Bone marrow aspirate smear.
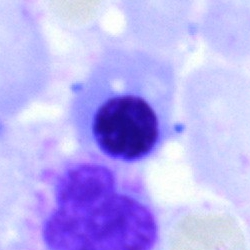{"cell_type": "normoblast", "lineage": "erythroid"}